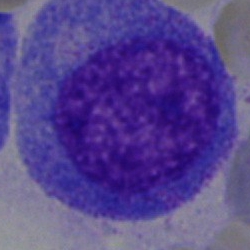

{"cell_type": "promyelocyte", "lineage": "myeloid"}